Field centered on one cell. Bone marrow smear — 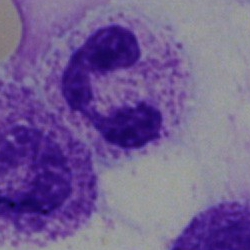
Polymorphonuclear neutrophil.